Cropped around one cell. Peripheral blood smear.
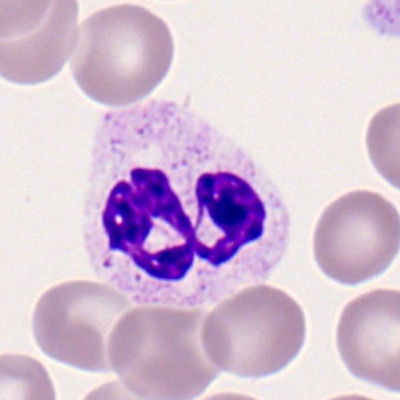
Specimen: peripheral blood smear.
Classification: neutrophil (segmented).
Lineage: myeloid.